MGG-stained · bone marrow smear · 250×250.
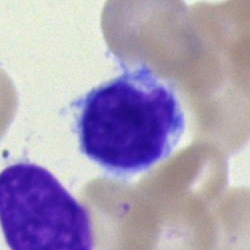 {"cell_type": "lymphocyte", "lineage": "lymphoid"}